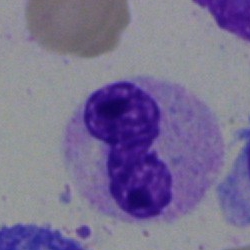 Q: Identify the cell.
A: This is a neutrophil (segmented).